Bone marrow smear:
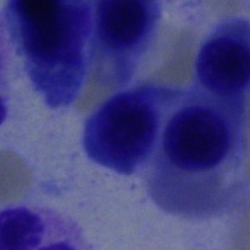

The classification is normoblast.